Bone marrow aspirate smear: 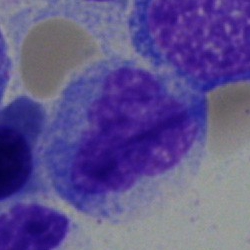

{"cell_type": "monocyte"}